Bone marrow smear. 40× objective, oil immersion. 250×250 px:
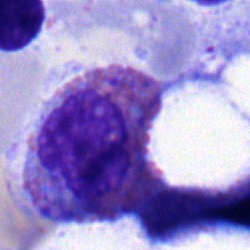
This is an eosinophil.